Bone marrow smear — 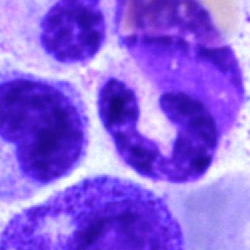 Q: Identify the cell.
A: Segmented neutrophil.